Brightfield microscopy, 40× oil immersion; bone marrow smear; single-cell crop
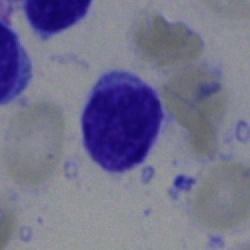Lymphocyte.